Bone marrow aspirate smear; 40× oil immersion
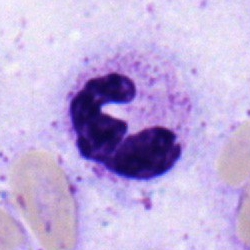 This is a polymorphonuclear neutrophil.